40× oil immersion · bone marrow aspirate smear: 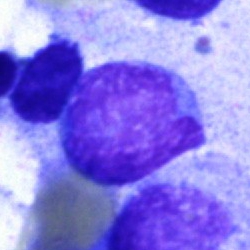

Morphology consistent with a lymphocyte.